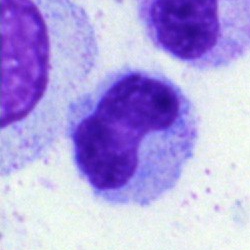
Morphological class = metamyelocyte.